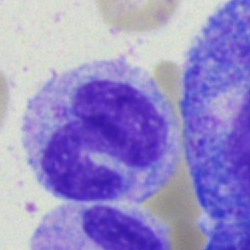 A monocyte on a bone marrow smear.